Bone marrow aspirate smear:
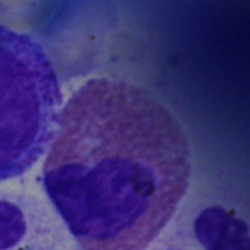

{"cell_type": "eosinophil"}